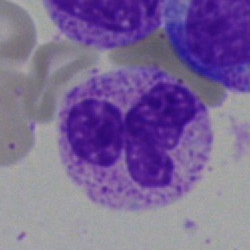
This is a polymorphonuclear neutrophil.